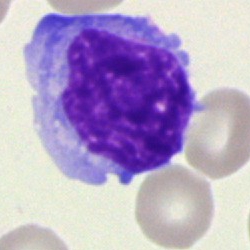
Q: Which cell type is shown here?
A: This is a blast cell.